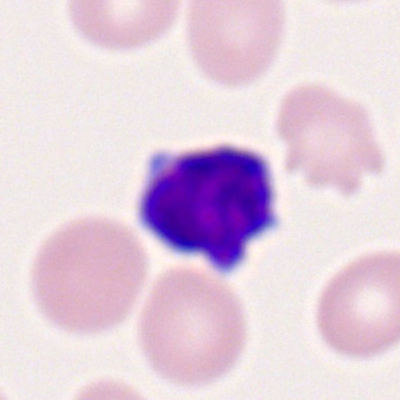
Showing a typical lymphocyte.